100× oil immersion. Cell of interest centered in the field. Peripheral blood smear:
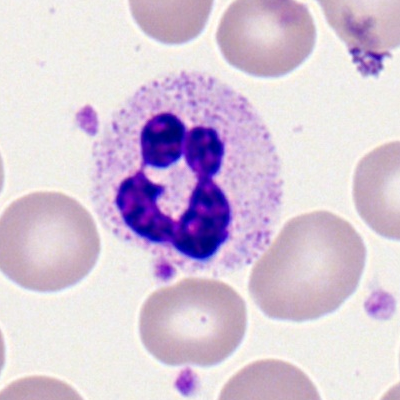 The cell shown is a segmented neutrophil.